Bone marrow smear · Pappenheim-stained:
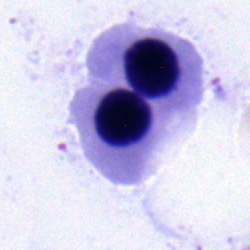Morphological class — normoblast.